Bone marrow smear: 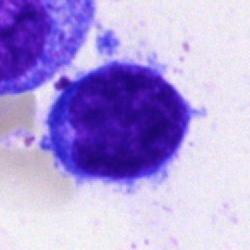 Morphology → lymphocyte.